Cropped around one cell · bone marrow smear.
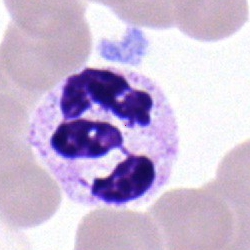The cell type is segmented neutrophil.